Bone marrow smear.
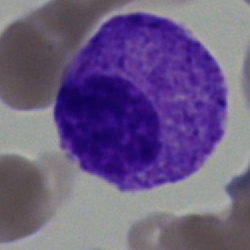

Q: What is the morphological classification of this cell?
A: It is a blast.